Bone marrow smear · image size 250×250 · MGG-stained
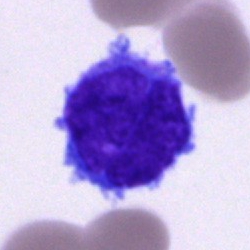

Morphology consistent with a blast cell.